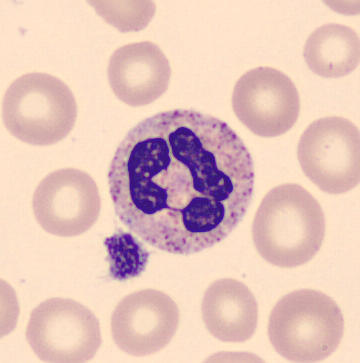 Showing a polymorphonuclear neutrophil.
Preparation: Peripheral blood smear.